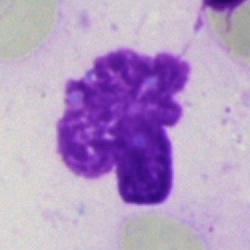
Q: What is shown here?
A: It is an artifact.